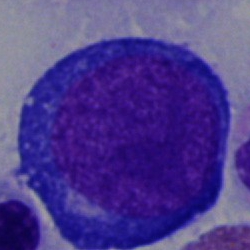A proerythroblast.